Bone marrow smear
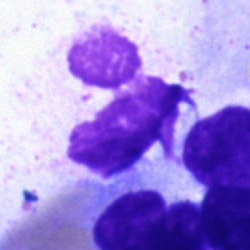
Morphology consistent with an artifact.